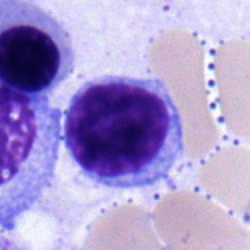Q: Which cell type is shown here?
A: It is a lymphocyte.